Peripheral blood smear:
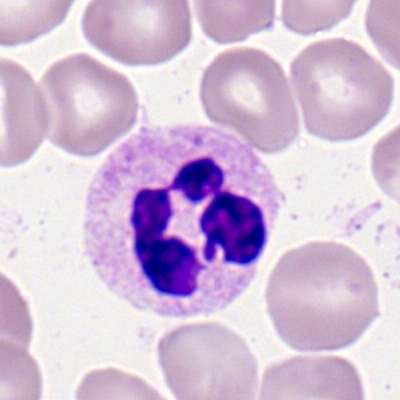 Cell type = polymorphonuclear neutrophil.